Bone marrow smear:
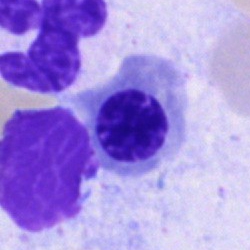Q: What is shown here?
A: Nucleated red cell.